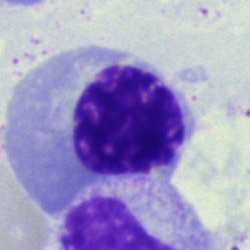

Q: What type of cell is this?
A: A normoblast.